Bone marrow aspirate smear: 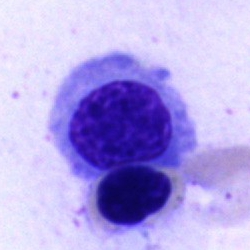
The cell is nucleated red cell.